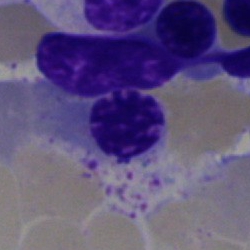

Bone marrow aspirate smear, cell at the center — normoblast.